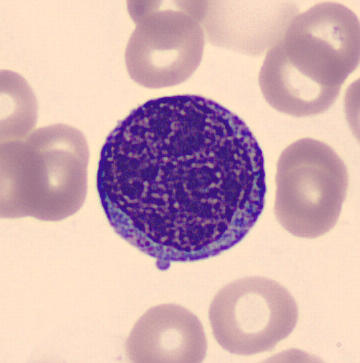 The cell is progranulocyte.

Preparation: Peripheral blood smear; image size 360×363; CellaVision DM96.